MGG-stained; bone marrow smear.
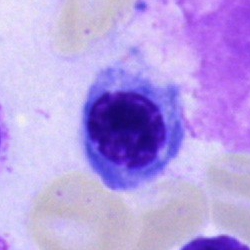

Specimen: bone marrow smear.
Cell type: nucleated red blood cell.